Bone marrow aspirate smear: 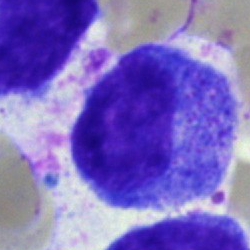
Specimen: bone marrow aspirate smear.
Morphological class: progranulocyte.
Lineage: myeloid.